Bone marrow smear.
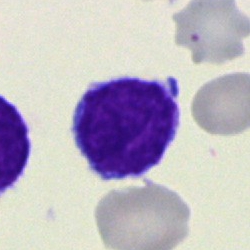

A lymphocyte.